Bone marrow smear; brightfield, 40× oil-immersion objective:
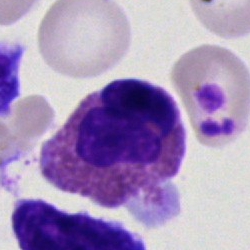 Classification: eosinophilic granulocyte.